100× oil immersion; peripheral blood film; image size 400×400:
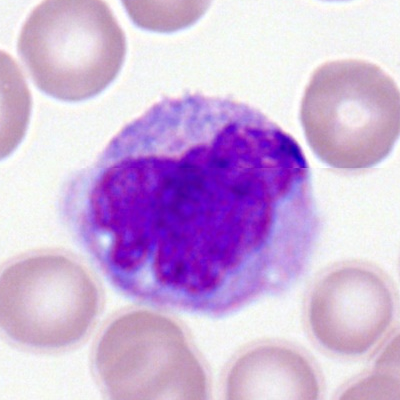

Morphology → monocyte.